250×250 · bone marrow aspirate smear · MGG-stained
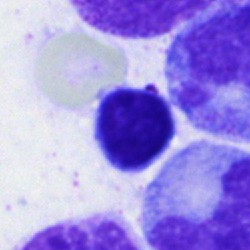Specimen: bone marrow smear.
Cell: lymphocyte.